Bone marrow aspirate smear.
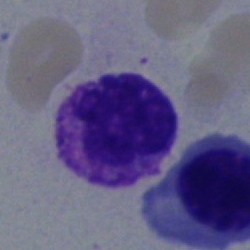 Morphology → basophil.